Bone marrow smear: 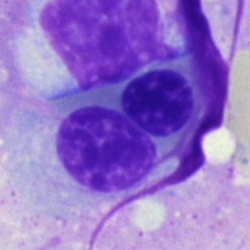
Q: Identify the cell.
A: It is an erythroblast.